Bone marrow smear — 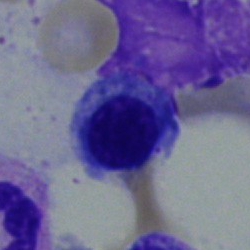 Q: Identify the cell.
A: It is a nucleated red blood cell.